Bone marrow smear.
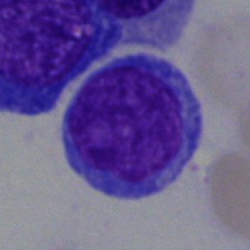

Showing a blast.